Bone marrow smear · May-Grünwald-Giemsa/Pappenheim stain · image size 250×250:
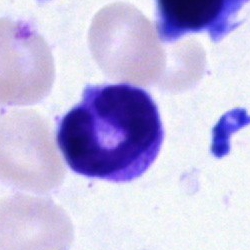Q: What is shown here?
A: Segmented neutrophil.